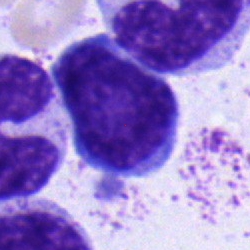This is a lymphocyte.